Peripheral blood smear; field centered on one cell:
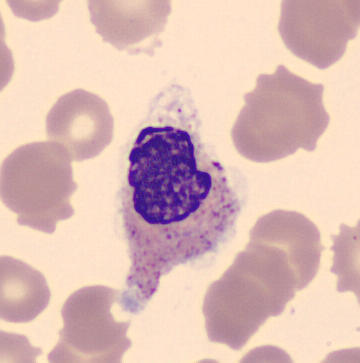
Q: What is shown here?
A: Metamyelocyte.